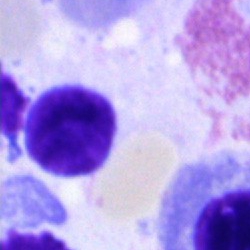 Q: What is the morphological classification of this cell?
A: This is a lymphocyte.